Peripheral blood film — 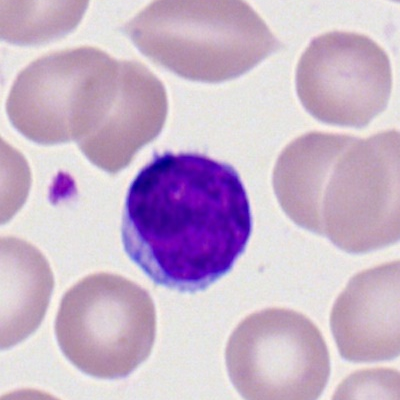 Cell — typical lymphocyte.